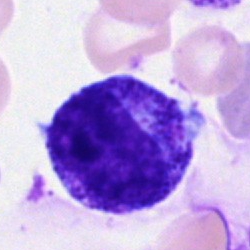

Morphology → promyelocyte.